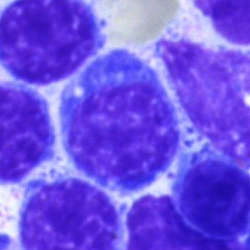
Q: Identify the cell.
A: A lymphocyte.